May-Grünwald-Giemsa stain; 40× objective, oil immersion; bone marrow smear.
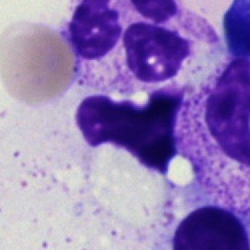

Neutrophil (segmented).